Bone marrow smear · 40× oil immersion: 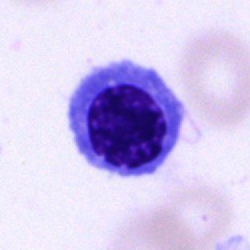
Showing a normoblast.